Brightfield microscopy, 40× oil immersion; single-cell crop; bone marrow smear:
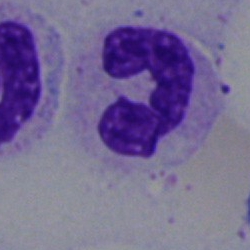

{"cell_type": "neutrophil (segmented)"}